Bone marrow aspirate smear; 40× oil immersion; cell of interest centered in the field
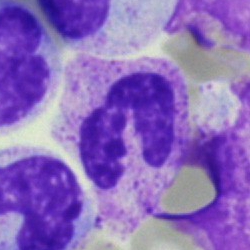Q: What cell is this?
A: It is a polymorphonuclear neutrophil.